Bone marrow aspirate smear:
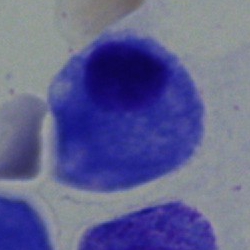 Morphology consistent with a plasmacyte.